May-Grünwald-Giemsa/Pappenheim stain. Bone marrow smear. Brightfield, 40× oil-immersion objective — 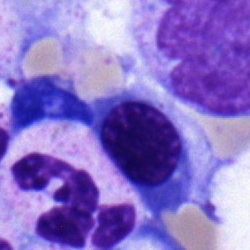

Morphological class: nucleated red blood cell.